Bone marrow smear.
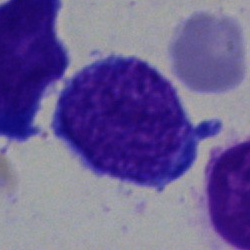 The cell shown is a lymphocyte.